Bone marrow smear
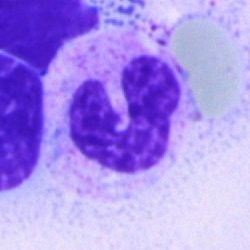 Cell at the center identified as a neutrophil (band).